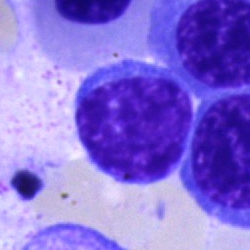

Specimen: bone marrow smear.
Cell: lymphocyte.
Lineage: lymphoid.